Bone marrow smear. Single-cell crop:
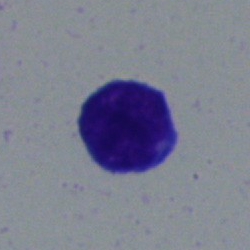

Showing a lymphocyte.